Bone marrow smear: 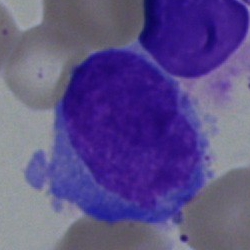
Showing a blast.